May Grünwald-Giemsa stain. Peripheral blood smear. 360×363 px
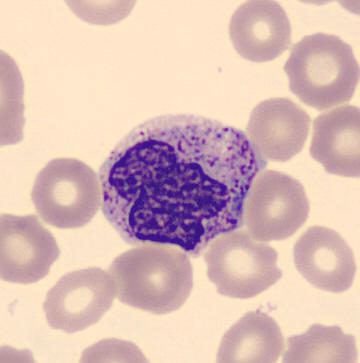Morphology — metamyelocyte.